40× oil immersion; bone marrow smear; 250×250 — 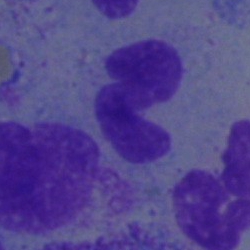
Cell type: band neutrophil.